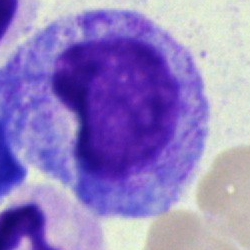

Classification = progranulocyte.